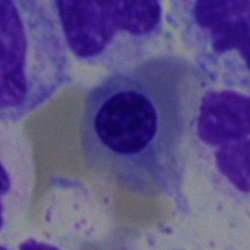Q: Identify the cell.
A: It is a normoblast.